Bone marrow aspirate smear.
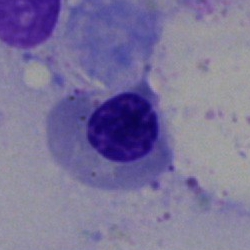 Q: What cell is this?
A: A nucleated red cell.